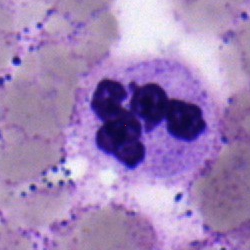

Polymorphonuclear neutrophil.